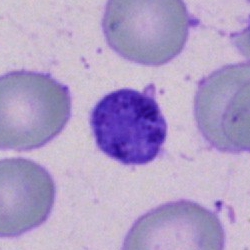Q: What is shown here?
A: An artefact.